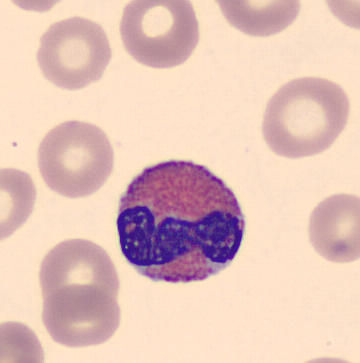 Q: Which cell type is shown here?
A: An eosinophilic granulocyte.

Cropped around one cell. Peripheral blood smear. CellaVision DM96 digital cell image.